Bone marrow smear. Field centered on one cell
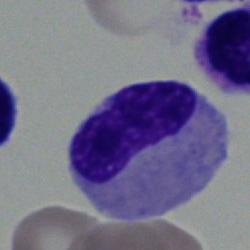

A band-form neutrophil.